Bone marrow smear
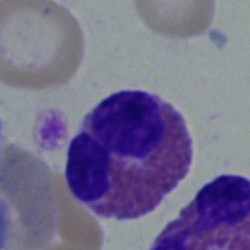 Morphology — eosinophil.